Bone marrow smear: 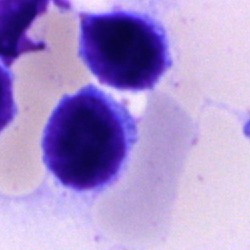Morphology consistent with a lymphocyte.